Bone marrow aspirate smear:
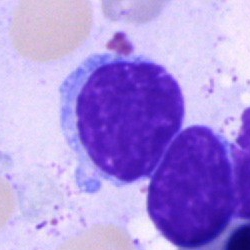This is a lymphocyte.